Bone marrow aspirate smear. 250×250:
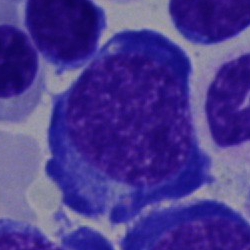 Showing a nucleated red blood cell.